Brightfield, 40× oil-immersion objective; 250×250; bone marrow smear: 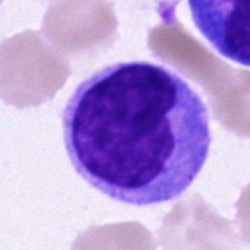 Impression — monocyte.